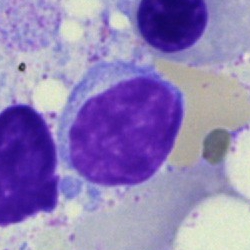Cell at the center identified as a lymphocyte.